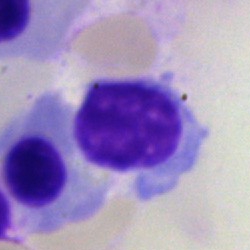 Bone marrow aspirate smear, cell at the center — lymphocyte.